Bone marrow smear
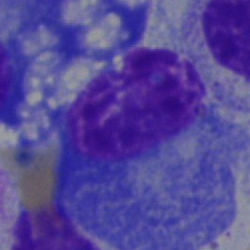
Specimen: bone marrow smear.
Cell type: plasmacyte.
Lineage: lymphoid.